40× objective, oil immersion. Bone marrow smear. Pappenheim-stained — 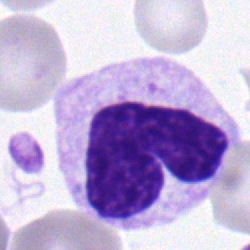Cell: stab cell.